Bone marrow aspirate smear — 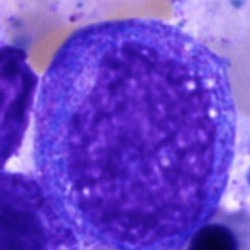

Q: What type of cell is this?
A: A progranulocyte.